Bone marrow aspirate smear
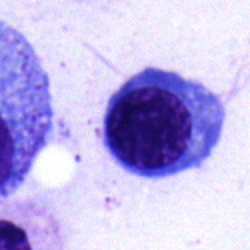

The cell shown is an erythroblast.